Bone marrow smear · 250×250 px.
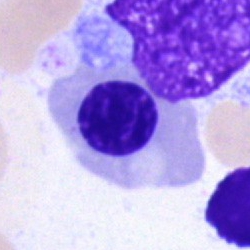
Q: Identify the cell.
A: A nucleated red blood cell.